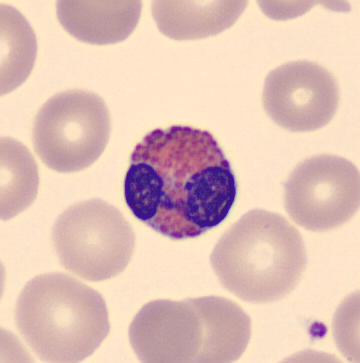 The classification is eosinophilic granulocyte.
Preparation: May-Grünwald-Giemsa-stained; peripheral blood smear.